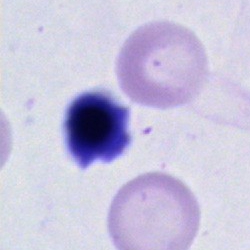{"cell_type": "unidentifiable cell"}